Bone marrow aspirate smear · image size 250×250: 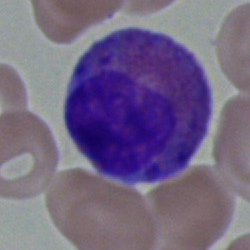 Specimen: bone marrow aspirate smear.
Classification: eosinophilic granulocyte.